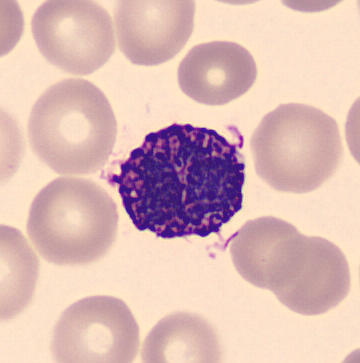

Peripheral blood smear.
Q: What type of cell is this?
A: Basophil.